Cropped around one cell · peripheral blood smear:
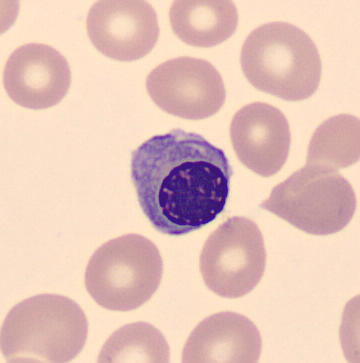 Morphological class: nucleated red cell.